40× objective, oil immersion · bone marrow smear
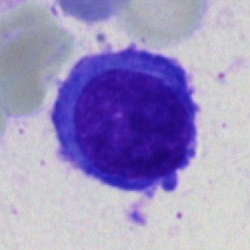
Specimen: bone marrow smear.
Cell: lymphocyte.
Lineage: lymphoid.